Bone marrow smear · field centered on one cell
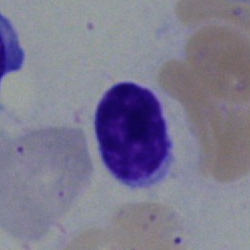 Q: What is the morphological classification of this cell?
A: A lymphocyte.